May-Grünwald-Giemsa/Pappenheim stain · bone marrow smear:
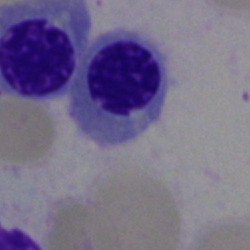Classification: nucleated red cell.